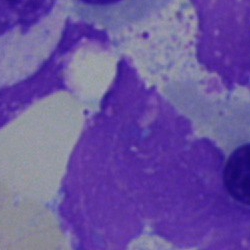Morphology consistent with an artefact.